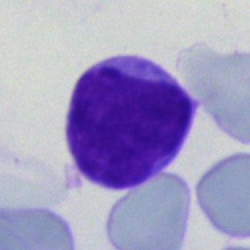 {"cell_type": "blast cell"}